Brightfield microscopy, 40× oil immersion. Bone marrow aspirate smear:
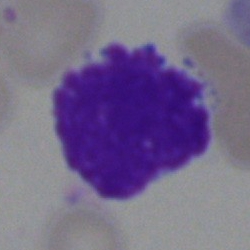

Showing an artifact.